Bone marrow aspirate smear — 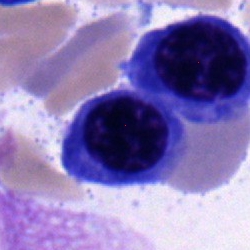

Q: What type of cell is this?
A: This is a nucleated red cell.